Bone marrow aspirate smear
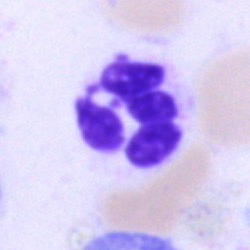

The cell shown is a segmented neutrophil.